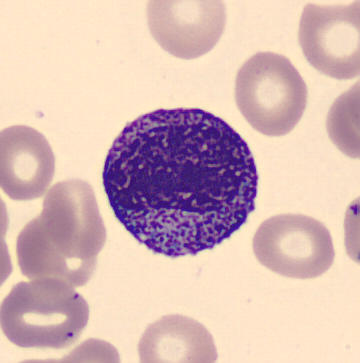 Cropped around one cell · peripheral blood smear. This is a progranulocyte.